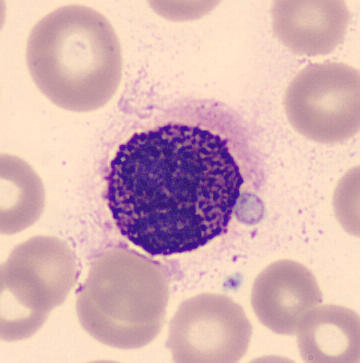 Showing a basophil.